Bone marrow aspirate smear
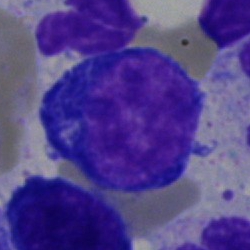
Morphology consistent with a proerythroblast.